Bone marrow smear. Cell of interest centered in the field
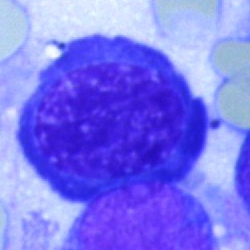Morphology consistent with a nucleated red blood cell.